Bone marrow smear:
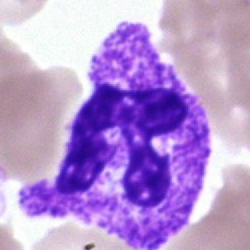
Segmented neutrophil.